Bone marrow smear; cropped around one cell: 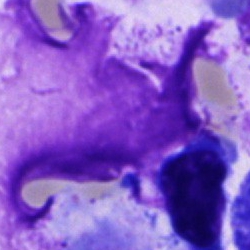
Q: What is shown here?
A: Artefact.